CellaVision DM96; peripheral blood smear — 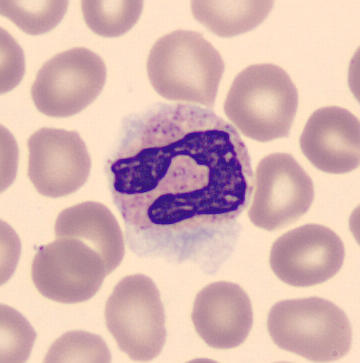This is a neutrophil (band).